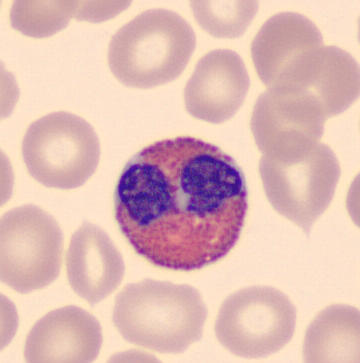

Peripheral blood smear · May-Grünwald-Giemsa-stained. Morphology consistent with an eosinophilic granulocyte.